40× oil immersion; bone marrow smear
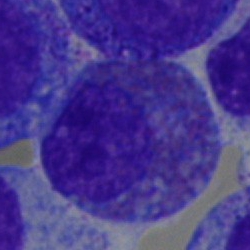Eosinophil.